Brightfield, 40× oil-immersion objective · bone marrow smear: 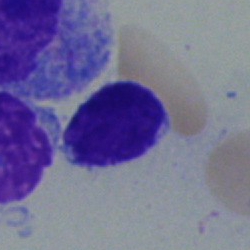Q: What type of cell is this?
A: This is a lymphocyte.